Bone marrow smear — 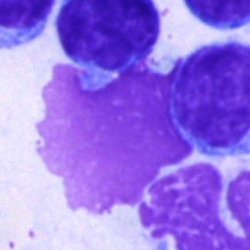 {"cell_type": "artefact"}